Bone marrow aspirate smear:
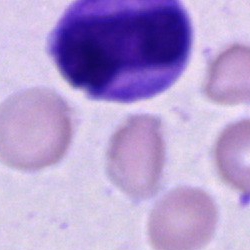Q: Identify the cell.
A: This is an unidentifiable cell.